Bone marrow aspirate smear — 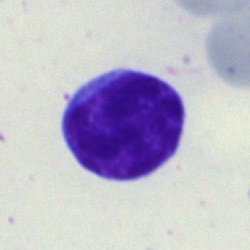

Specimen: bone marrow smear.
Cell: lymphocyte.